Bone marrow aspirate smear
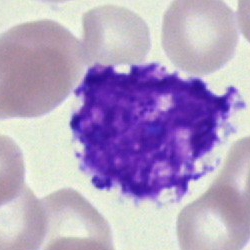Cell at the center identified as an artefact.